Bone marrow smear — 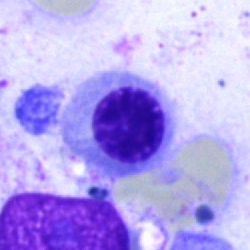 Specimen: bone marrow smear.
Morphological class: normoblast.
Lineage: erythroid.